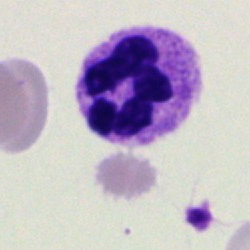
The classification is segmented neutrophil.